Cell of interest centered in the field · bone marrow smear.
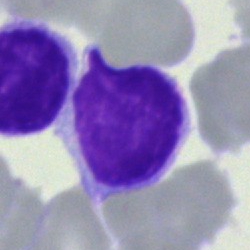 This is a lymphocyte.